Bone marrow aspirate smear.
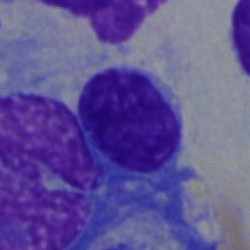
Q: Identify the cell.
A: A lymphocyte.